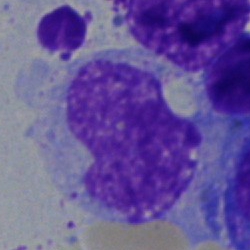A monocyte.